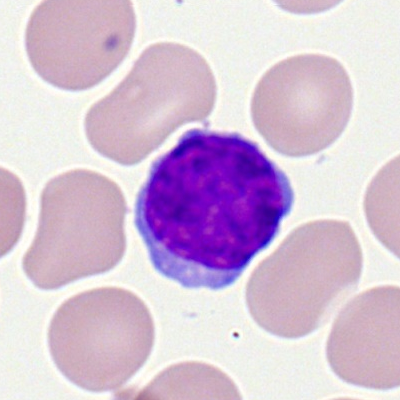Lymphocyte.